Bone marrow aspirate smear
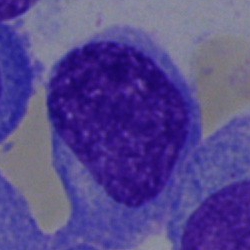 Morphological class: plasmacyte.